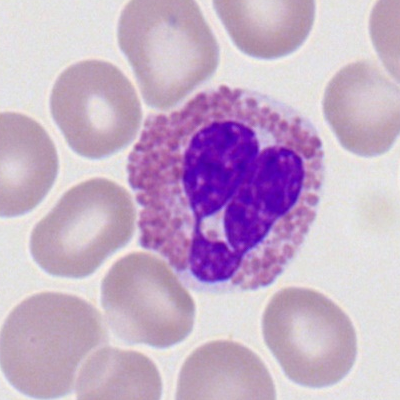Impression → eosinophilic granulocyte.